Bone marrow smear: 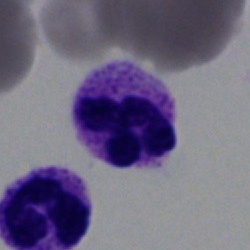

{"cell_type": "segmented neutrophil", "lineage": "myeloid"}